40× oil immersion. Bone marrow smear — 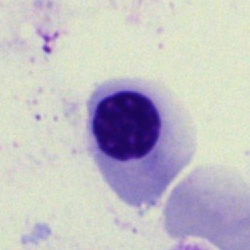
Nucleated red blood cell.